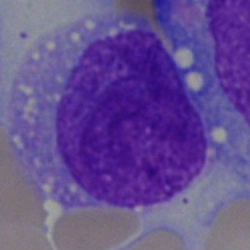Morphology → blast cell.